Bone marrow aspirate smear:
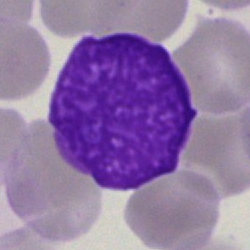 Cell type = artefact.